Bone marrow aspirate smear:
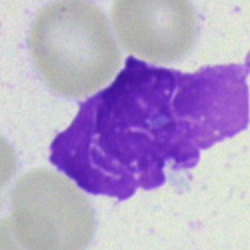Morphology consistent with an artifact.